Bone marrow aspirate smear · May-Grünwald-Giemsa stain — 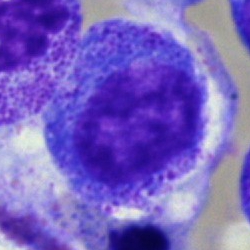

Cell: promyelocyte.